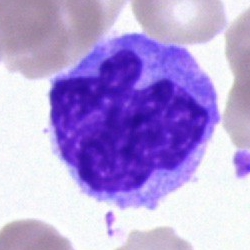
Morphological class: monocyte.